Bone marrow smear
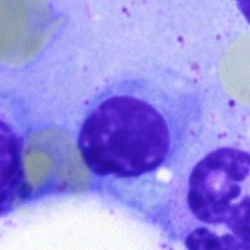Cell = nucleated red cell.